Bone marrow smear.
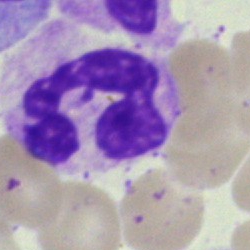
Morphological class: segmented neutrophil.